Bone marrow smear:
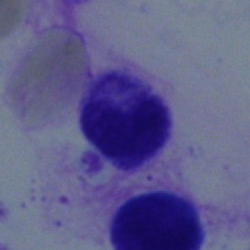
The cell shown is a metamyelocyte.